M8 digital microscope (Precipoint), 100× oil immersion · peripheral blood smear.
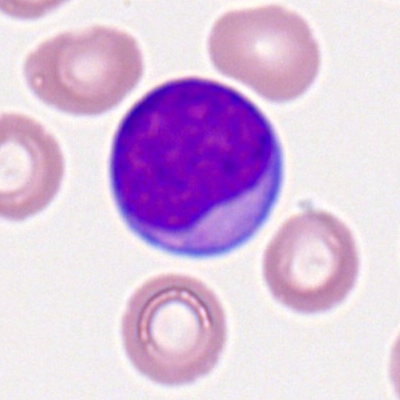

Classification: myeloid blast.